Bone marrow smear: 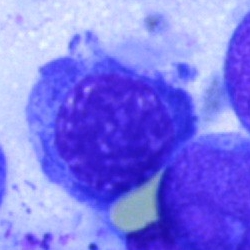

The cell shown is an erythroblast.